Bone marrow aspirate smear
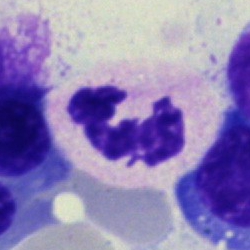 Q: What cell is this?
A: This is a segmented neutrophil.